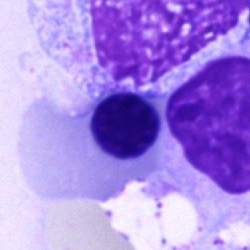
Single-cell crop from a bone marrow smear: nucleated red blood cell.